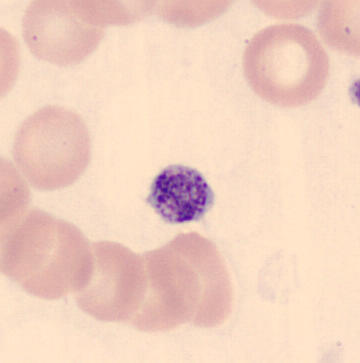 Impression → thrombocyte.